Peripheral blood film.
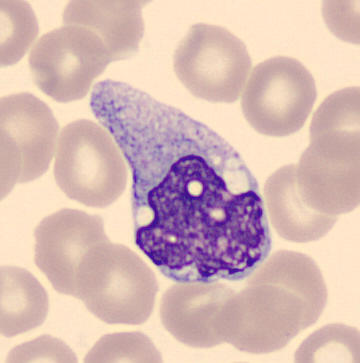

Specimen: peripheral blood smear.
Classification: monocyte.
Lineage: myeloid.